250 by 250 pixels · bone marrow smear: 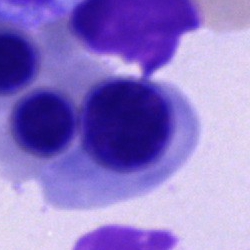Morphology consistent with an erythroblast.